Romanowsky-stained · 100× objective, oil immersion · peripheral blood smear.
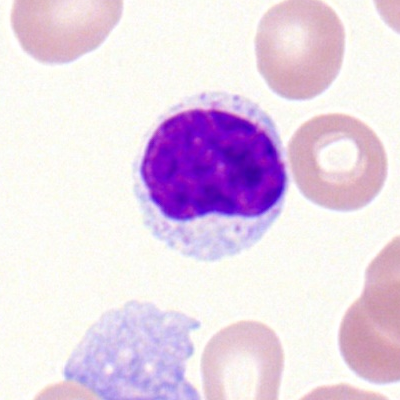Cell: lymphocyte.